Bone marrow smear · May-Grünwald-Giemsa stain · 40× objective, oil immersion.
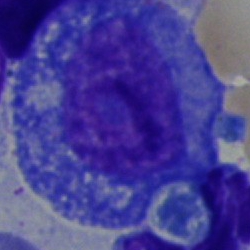Specimen: bone marrow smear.
Cell: promyelocyte.